Bone marrow smear. Brightfield, 40× oil-immersion objective. MGG-stained.
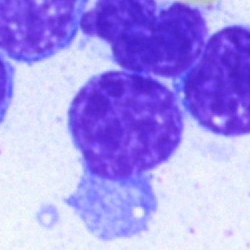

Q: Which cell type is shown here?
A: This is a lymphocyte.